Bone marrow aspirate smear.
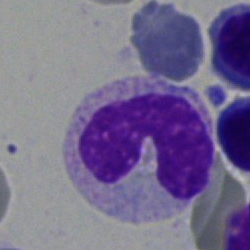 Morphology — segmented neutrophil.